Bone marrow aspirate smear.
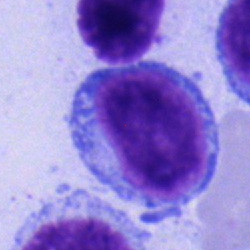Q: What type of cell is this?
A: It is a lymphocyte.